Bone marrow aspirate smear: 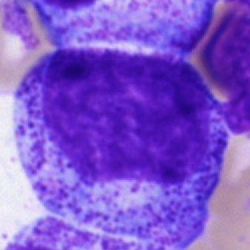

Cell type — promyelocyte.